Bone marrow smear:
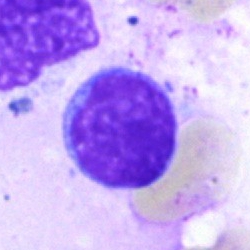
Cell at the center identified as a lymphocyte.